Pappenheim-stained; bone marrow aspirate smear; 40× oil immersion — 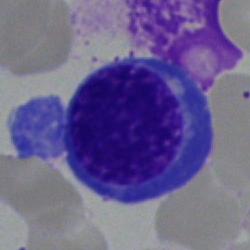Morphology consistent with an erythroblast.